Bone marrow smear · cell of interest centered in the field — 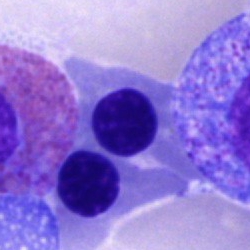

Q: What is the morphological classification of this cell?
A: This is a nucleated red cell.